Bone marrow smear. Brightfield, 40× oil-immersion objective.
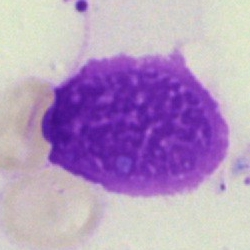Q: What is shown here?
A: This is an artefact.